Peripheral blood film: 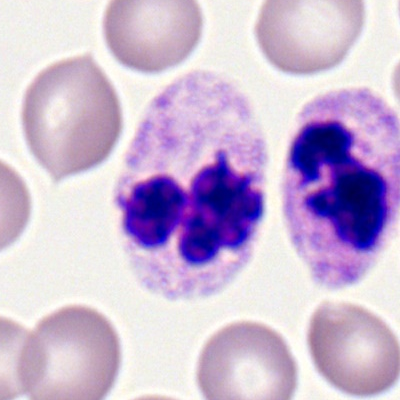 Morphology — polymorphonuclear neutrophil.